May-Grünwald-Giemsa/Pappenheim stain. 40× oil immersion. Bone marrow smear.
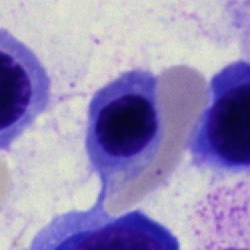

Specimen: bone marrow aspirate smear.
Classification: normoblast.